40× oil immersion. Bone marrow aspirate smear: 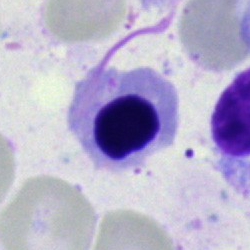

Q: Which cell type is shown here?
A: Erythroblast.